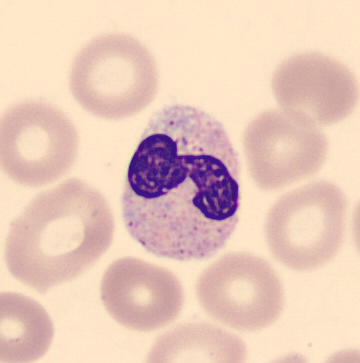 Specimen: peripheral blood film.
Cell type: band-form neutrophil.
Lineage: myeloid.